40× oil immersion; bone marrow smear
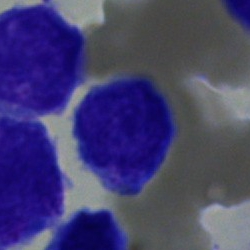

Q: What is the morphological classification of this cell?
A: It is a blast.